Bone marrow aspirate smear; cropped around one cell — 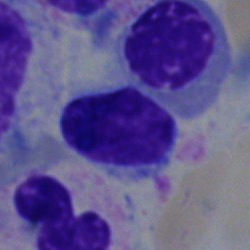
The morphological class is lymphocyte.